Bone marrow smear:
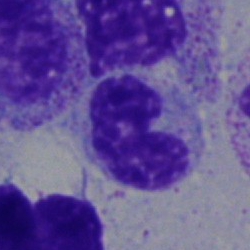Q: What is shown here?
A: Band neutrophil.